Bone marrow aspirate smear: 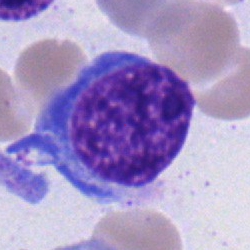 Morphology → nucleated red cell.